Bone marrow smear. 40× objective, oil immersion: 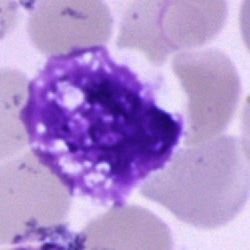
Q: What is shown here?
A: This is an artifact.